Bone marrow aspirate smear; 40× objective, oil immersion; Pappenheim-stained.
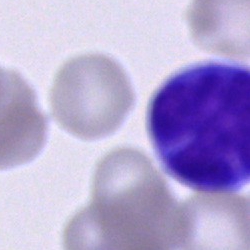

Specimen: bone marrow aspirate smear.
Cell: unidentifiable cell.